May-Grünwald-Giemsa stain. Bone marrow smear:
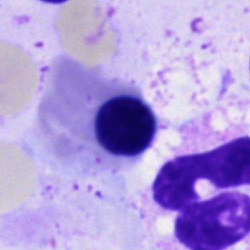

Specimen: bone marrow smear.
Cell: erythroblast.
Lineage: erythroid.